Bone marrow aspirate smear. 40× objective, oil immersion. Pappenheim-stained
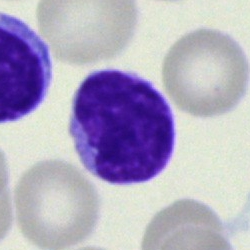
Showing a lymphocyte.